250 by 250 pixels. May-Grünwald-Giemsa stain. Bone marrow smear:
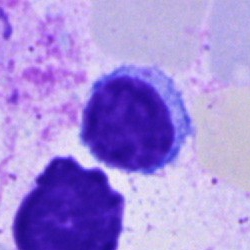
This is a lymphocyte.